Field centered on one cell. Bone marrow aspirate smear.
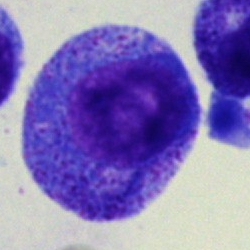 A promyelocyte.